Bone marrow smear — 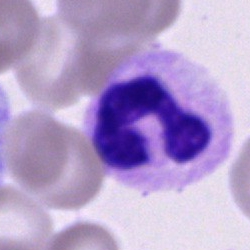
Neutrophil (segmented).